Bone marrow smear — 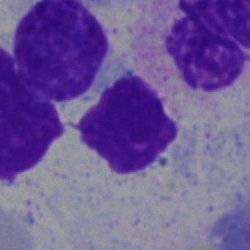
This is an artefact.